MGG-stained. 40× oil immersion. Bone marrow smear:
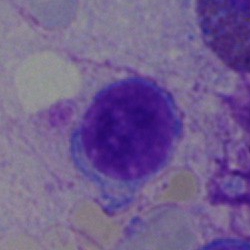

Q: Identify the cell.
A: This is a lymphocyte.